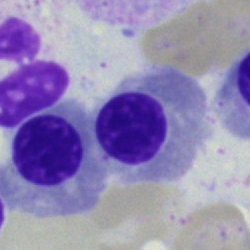
This is a nucleated red blood cell.